May-Grünwald-Giemsa/Pappenheim stain; bone marrow aspirate smear:
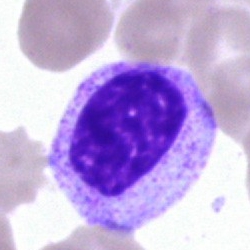
Q: What type of cell is this?
A: This is a myelocyte.